Romanowsky-stained. Peripheral blood film.
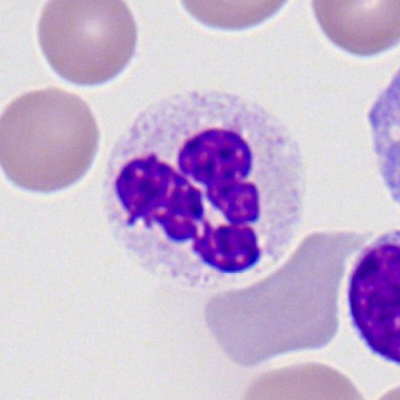
{"cell_type": "neutrophil (segmented)"}